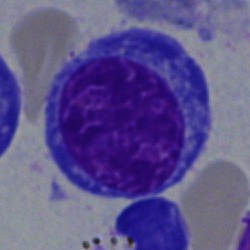
Q: What is shown here?
A: A nucleated red blood cell.